Bone marrow smear.
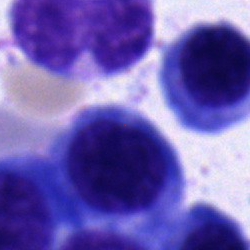
{"cell_type": "nucleated red cell"}